Bone marrow aspirate smear:
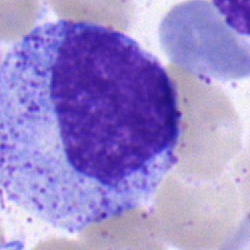 Specimen: bone marrow smear.
Cell: myelocyte.
Lineage: myeloid.